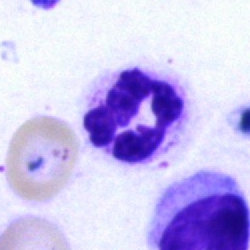Single-cell crop from a bone marrow smear: polymorphonuclear neutrophil.